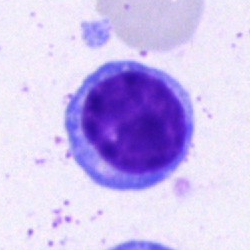
The cell shown is a lymphocyte.